250×250 px; 40× objective, oil immersion; bone marrow aspirate smear: 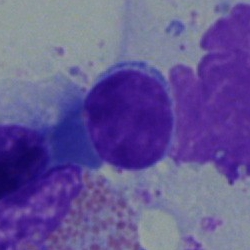
Q: Identify the cell.
A: It is a lymphocyte.